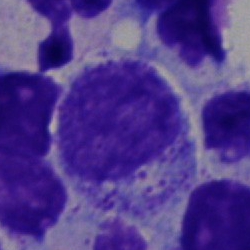Morphology — myelocyte.